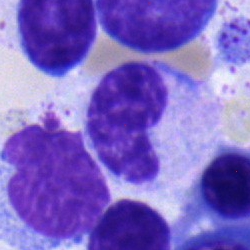Impression → metamyelocyte.